Cell of interest centered in the field; bone marrow aspirate smear.
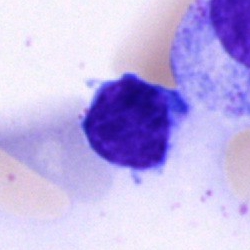Q: Which cell type is shown here?
A: A lymphocyte.